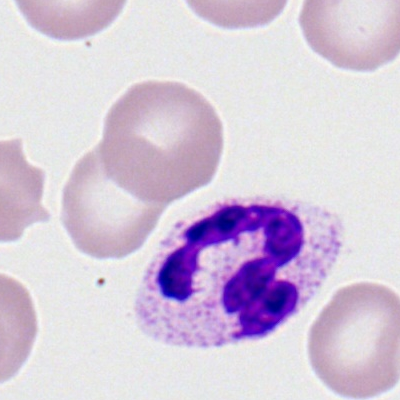

Showing a polymorphonuclear neutrophil.